Bone marrow aspirate smear
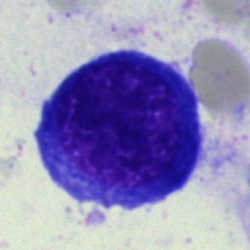
Morphology consistent with an erythroblast.